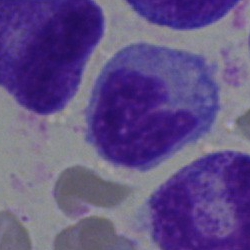Single-cell crop from a bone marrow smear: monocyte.